250 by 250 pixels. Bone marrow aspirate smear — 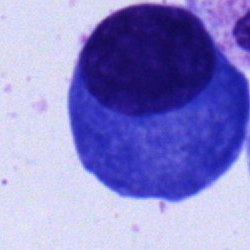 Morphology consistent with a plasma cell.